250×250 px. Bone marrow smear.
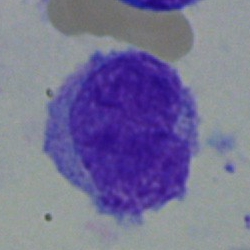

This is a blast.